Brightfield, 40× oil-immersion objective. Bone marrow smear. Cropped around one cell — 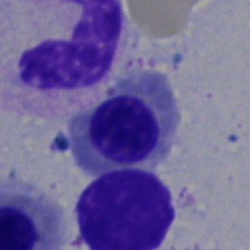Cell: erythroblast.